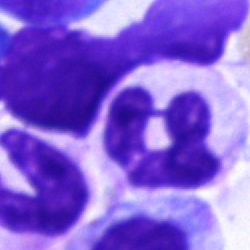Bone marrow aspirate smear, cell at the center — neutrophil (segmented).